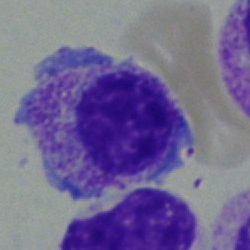
Classification = myelocyte.